Bone marrow smear · 250×250 px · 40× objective, oil immersion.
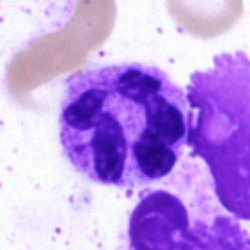
{"cell_type": "segmented neutrophil"}